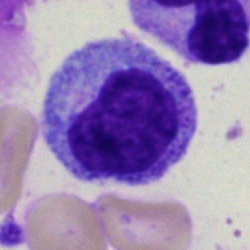 Q: What type of cell is this?
A: It is a myelocyte.